Bone marrow aspirate smear. Image size 250×250
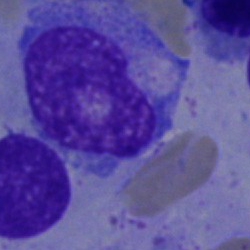
A monocyte.